Bone marrow smear · single-cell crop: 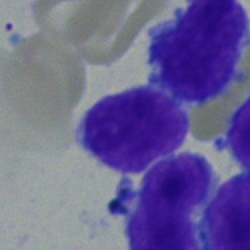
Morphological class: blast cell.